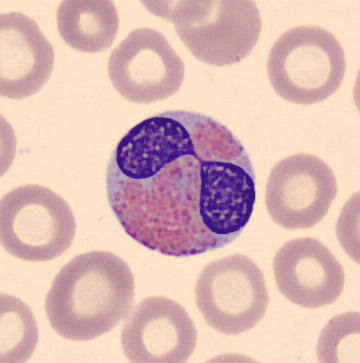
Specimen: peripheral blood film.
Morphological class: eosinophil.
Lineage: myeloid.